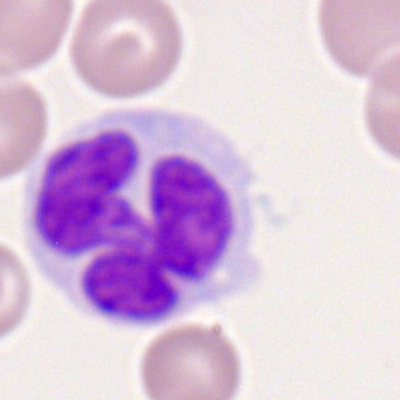

{"cell_type": "monocyte", "lineage": "myeloid"}